250 by 250 pixels. Bone marrow aspirate smear. 40× objective, oil immersion — 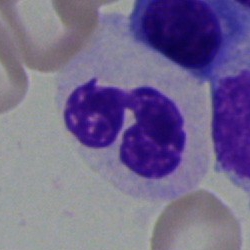 Neutrophil (segmented).